Bone marrow aspirate smear; May-Grünwald-Giemsa/Pappenheim stain
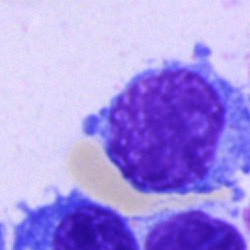Specimen: bone marrow aspirate smear.
Cell type: lymphocyte.
Lineage: lymphoid.